Peripheral blood smear · 100× oil immersion, 14.14 px/µm.
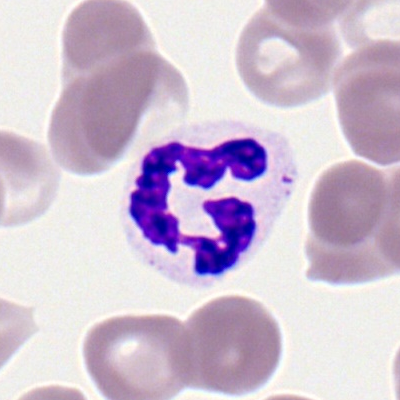The cell shown is a segmented neutrophil.